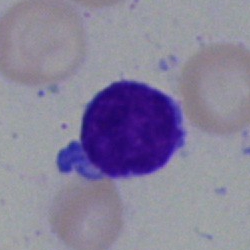
Cell type — lymphocyte.